Bone marrow smear. Field centered on one cell. Image size 250×250: 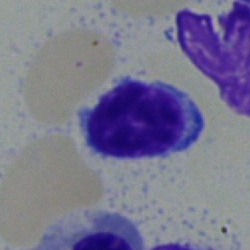
Impression → lymphocyte.